Bone marrow aspirate smear
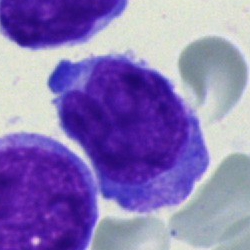
Q: What type of cell is this?
A: It is a blast.